Peripheral blood film: 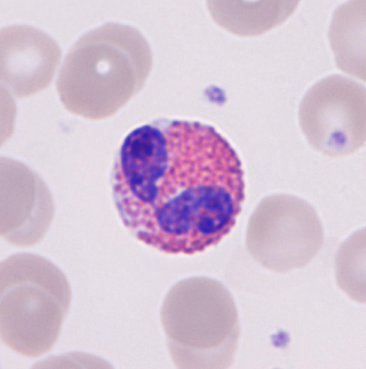
Cell at the center identified as an eosinophilic granulocyte.